250×250 · bone marrow smear · MGG-stained: 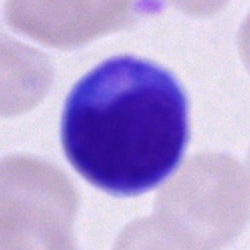
{"cell_type": "unidentifiable cell"}